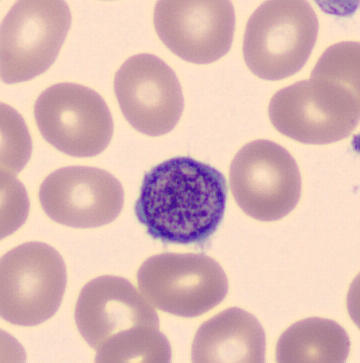Identified as a platelet.